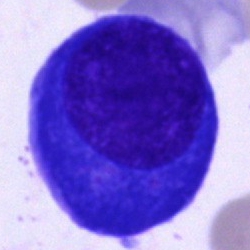The cell type is plasma cell.